100× oil immersion · peripheral blood smear — 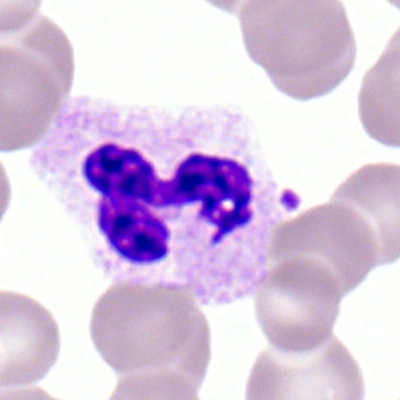

Showing a polymorphonuclear neutrophil.